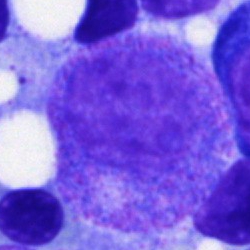 The morphological class is promyelocyte.